May-Grünwald-Giemsa/Pappenheim stain; bone marrow aspirate smear
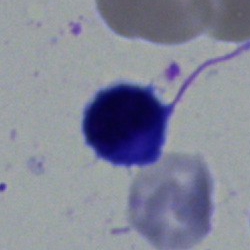

Specimen: bone marrow aspirate smear.
Cell: lymphocyte.
Lineage: lymphoid.